May-Grünwald-Giemsa stain. 250×250. Bone marrow smear:
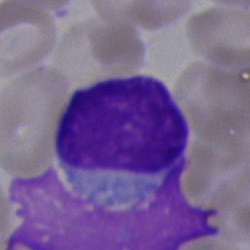

The cell is lymphocyte.